Bone marrow smear · 40× oil immersion — 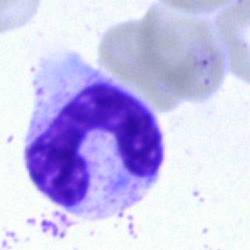
Classification — band-form neutrophil.